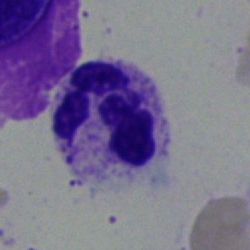Specimen: bone marrow aspirate smear.
Cell: neutrophil (segmented).